Cropped around one cell; bone marrow aspirate smear; 250×250 px.
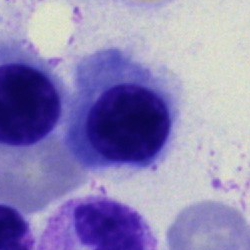

Cell type = nucleated red blood cell.